Brightfield, 40× oil-immersion objective; bone marrow smear.
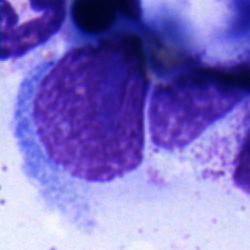 Specimen: bone marrow aspirate smear.
Classification: lymphocyte.
Lineage: lymphoid.